Brightfield microscopy, 40× oil immersion. Bone marrow aspirate smear. 250×250 px: 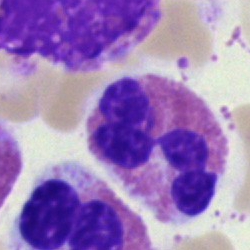
Showing an eosinophilic granulocyte.